Bone marrow aspirate smear
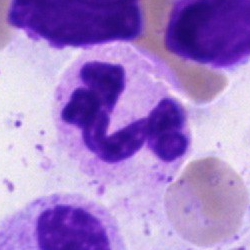
Q: What cell is this?
A: It is a polymorphonuclear neutrophil.